100× objective, oil immersion · peripheral blood smear
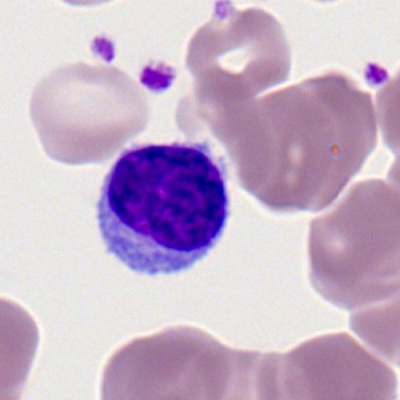

The classification is lymphocyte.